Bone marrow aspirate smear · brightfield, 40× oil-immersion objective — 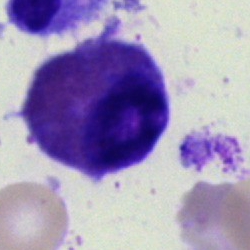

Cell type: eosinophil.